Single-cell crop. Peripheral blood film: 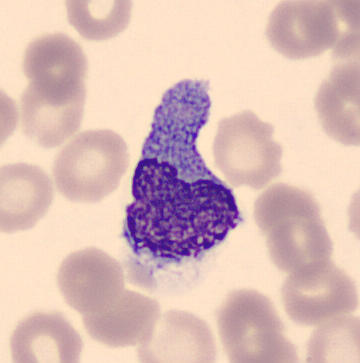
Q: What type of cell is this?
A: This is a monocyte.